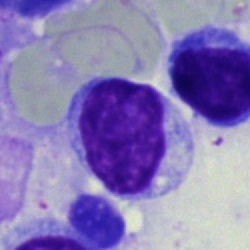Q: What type of cell is this?
A: A lymphocyte.